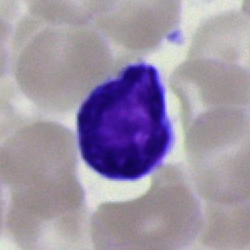 Classification = lymphocyte.